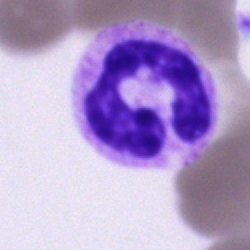Morphology consistent with a neutrophil (segmented).